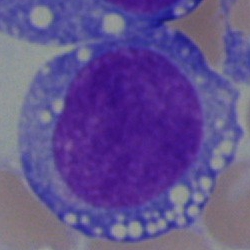Morphological class — blast.